Cropped around one cell; bone marrow smear; image size 250×250:
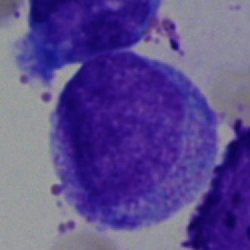 Cell at the center identified as a progranulocyte.